Bone marrow smear: 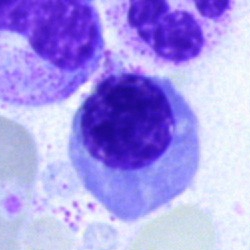

Classification: normoblast.